Bone marrow aspirate smear: 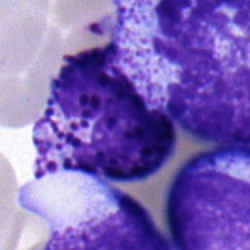This is a basophil.